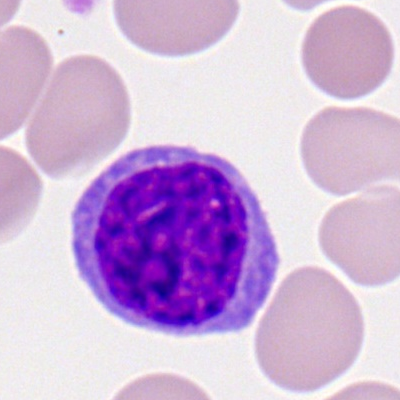

The classification is typical lymphocyte.